Brightfield, 40× oil-immersion objective · bone marrow aspirate smear: 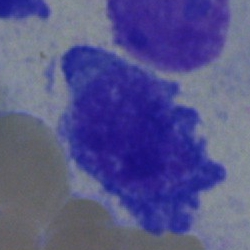
Showing a plasmacyte.